Bone marrow aspirate smear.
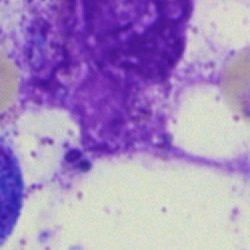 An artifact.